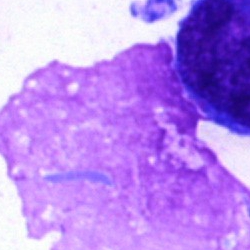

Specimen: bone marrow smear.
Cell: artifact.